Peripheral blood smear — 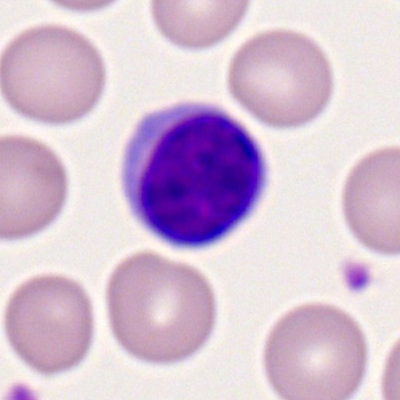

Impression — lymphocyte.